Bone marrow aspirate smear
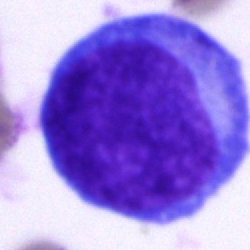

Blast cell.